Bone marrow smear. Single-cell crop.
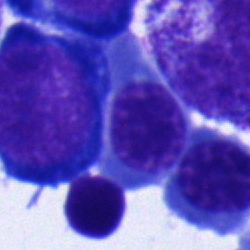
Specimen: bone marrow smear.
Morphological class: nucleated red cell.
Lineage: erythroid.